Bone marrow smear — 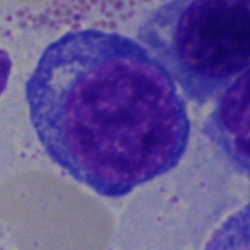This is an erythroblast.